Bone marrow smear
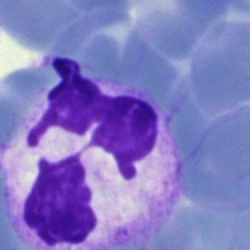

Cell: segmented neutrophil.